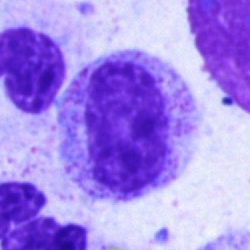 A metamyelocyte on a bone marrow smear.